Bone marrow aspirate smear: 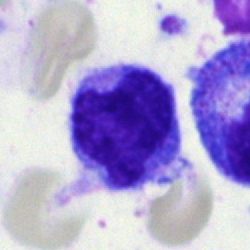Q: Which cell type is shown here?
A: It is a monocyte.